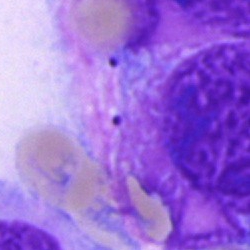

Morphology consistent with an artifact.